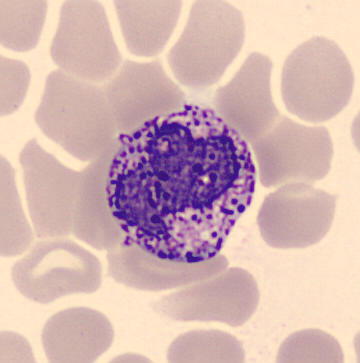

Specimen: peripheral blood smear.
Morphological class: basophil.
Lineage: myeloid.

Acquisition: Cropped around one cell. MGG stain.